250 by 250 pixels. Bone marrow smear.
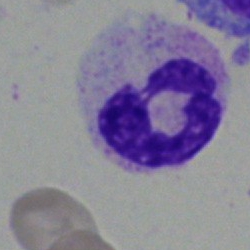
The cell is neutrophil (segmented).